Bone marrow aspirate smear — 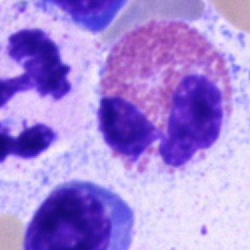

Specimen: bone marrow smear.
Morphological class: eosinophil.
Lineage: myeloid.